Peripheral blood film
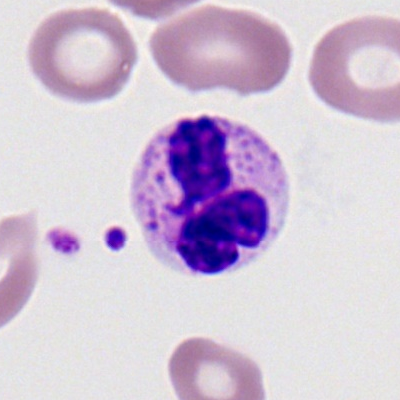

A neutrophil (segmented).